Field centered on one cell. Bone marrow aspirate smear.
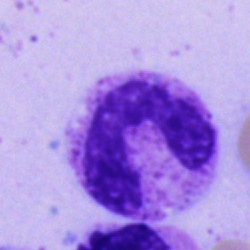

Cell at the center identified as a band neutrophil.